Bone marrow aspirate smear
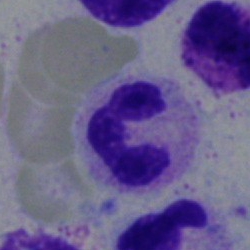Specimen: bone marrow smear.
Morphological class: neutrophil (segmented).
Lineage: myeloid.